Bone marrow aspirate smear.
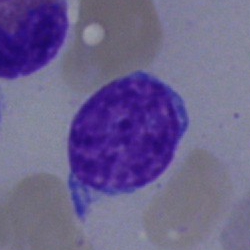 The cell shown is a lymphocyte.